Bone marrow smear:
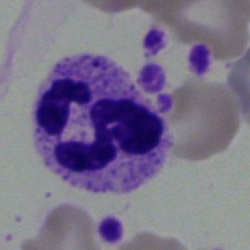 Showing a segmented neutrophil.